Bone marrow aspirate smear; field centered on one cell; brightfield microscopy, 40× oil immersion:
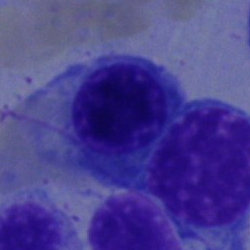

Specimen: bone marrow aspirate smear.
Morphological class: nucleated red cell.
Lineage: erythroid.